Cropped around one cell; bone marrow smear: 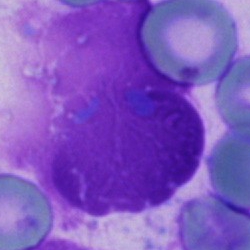 Morphology → artifact.